Bone marrow aspirate smear · image size 250×250.
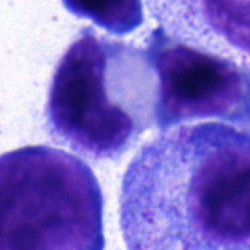 Specimen: bone marrow aspirate smear.
Classification: neutrophil (band).
Lineage: myeloid.